MGG-stained · bone marrow aspirate smear.
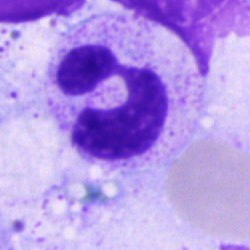 Cell type = neutrophil (segmented).